Bone marrow aspirate smear. Cell of interest centered in the field. 40× oil immersion — 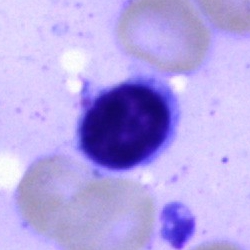

Cell at the center identified as a lymphocyte.